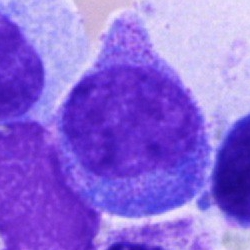 Q: What type of cell is this?
A: Promyelocyte.